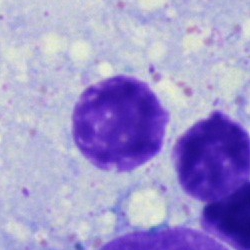Morphology — artifact.